40× oil immersion; image size 250×250; bone marrow smear: 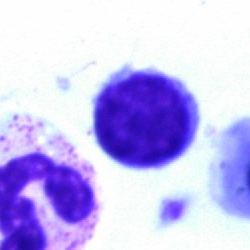Cell type — lymphocyte.